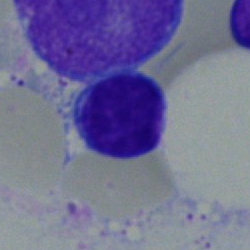

This is a lymphocyte.